May-Grünwald-Giemsa stain; brightfield, 40× oil-immersion objective; bone marrow aspirate smear
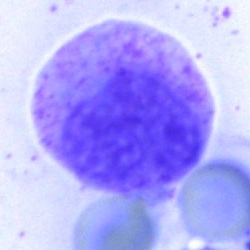
Q: Identify the cell.
A: A stab cell.